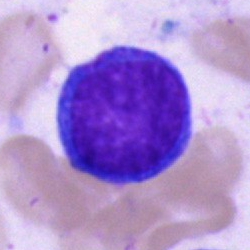

The cell shown is a blast.